Bone marrow smear. 250×250 px. MGG-stained.
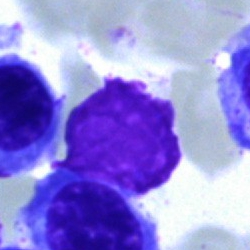
The morphological class is artefact.